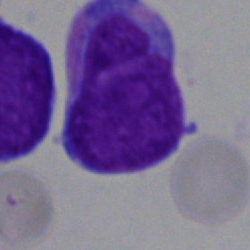 Single-cell crop from a bone marrow smear: blast.